Bone marrow aspirate smear:
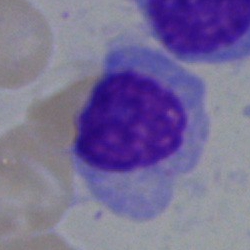Q: What is the morphological classification of this cell?
A: It is a plasma cell.